Bone marrow smear · cell of interest centered in the field: 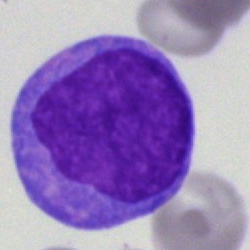
Q: What is shown here?
A: Blast.